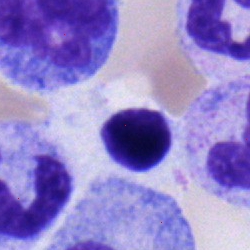
Q: What type of cell is this?
A: A lymphocyte.